Bone marrow smear · image size 250×250.
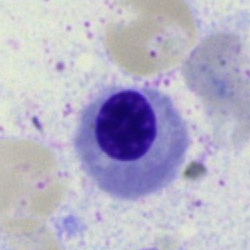

Q: What type of cell is this?
A: This is an erythroblast.